40× objective, oil immersion. Bone marrow smear:
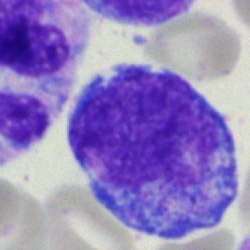 Morphology — promyelocyte.